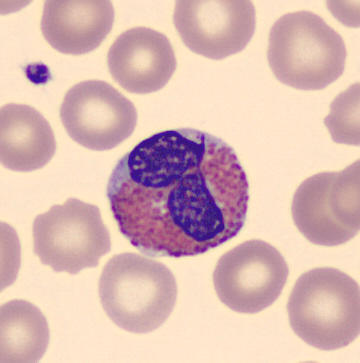The cell is eosinophil.

Acquisition: May Grünwald-Giemsa stain. 360×363 px. Peripheral blood smear.